Bone marrow aspirate smear — 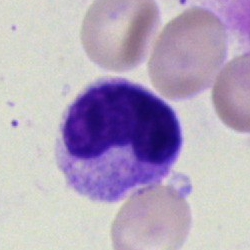A neutrophil (band).